Bone marrow smear; May-Grünwald-Giemsa/Pappenheim stain; 250×250 px:
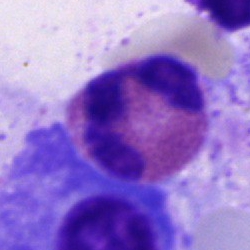Morphology → eosinophil.